Bone marrow smear: 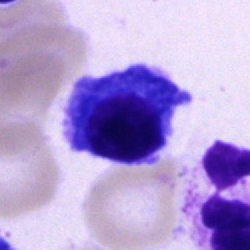Q: What type of cell is this?
A: It is a plasmacyte.